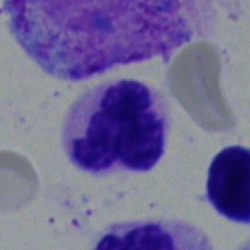Q: What is the morphological classification of this cell?
A: A segmented neutrophil.